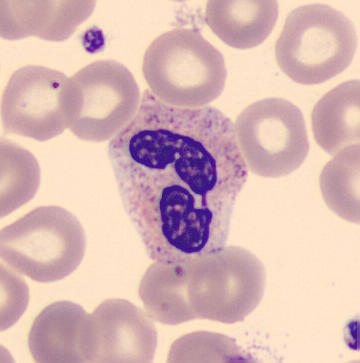Identified as a segmented neutrophil.